Bone marrow aspirate smear:
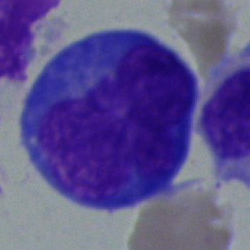 Specimen: bone marrow smear.
Morphological class: blast cell.